Image size 250×250 · bone marrow aspirate smear:
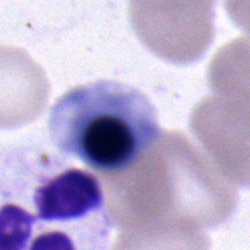 Morphology → normoblast.